Peripheral blood film — 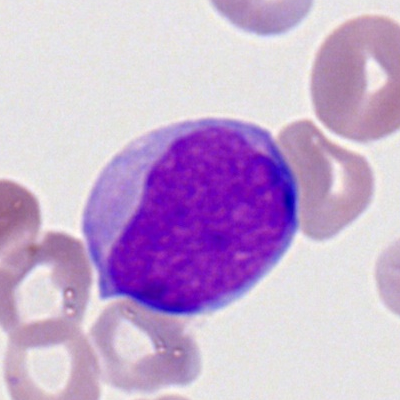Q: Which cell type is shown here?
A: It is a myeloblast.